Bone marrow smear: 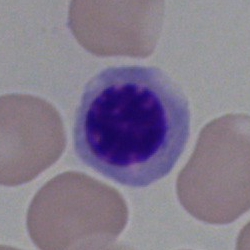 {"cell_type": "erythroblast"}